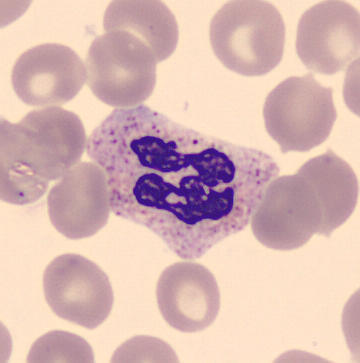 Morphology — segmented neutrophil.

Image: Peripheral blood film.